Pappenheim-stained. Image size 250×250. Bone marrow smear:
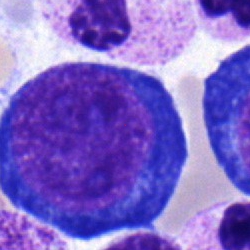 Cell at the center identified as a proerythroblast.